Bone marrow aspirate smear — 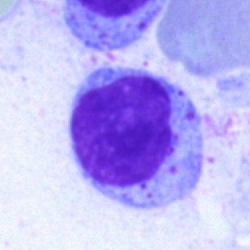Classification: progranulocyte.